Single-cell crop · Pappenheim-stained · bone marrow smear — 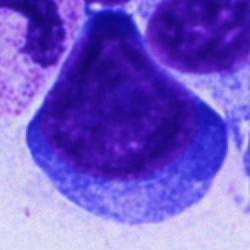

Cell = pronormoblast.